Pappenheim-stained; image size 250×250; bone marrow smear — 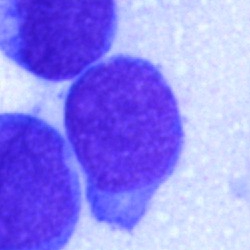

Q: What type of cell is this?
A: A blast.